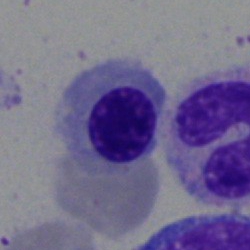

Specimen: bone marrow aspirate smear.
Cell type: erythroblast.
Lineage: erythroid.